Bone marrow smear
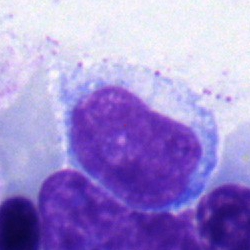

{"cell_type": "lymphocyte", "lineage": "lymphoid"}